Bone marrow aspirate smear
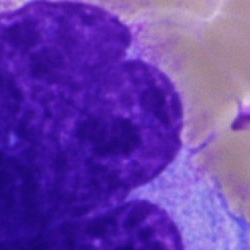
Impression — artifact.